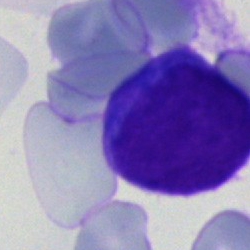 The cell shown is a blast.